MGG-stained; bone marrow smear
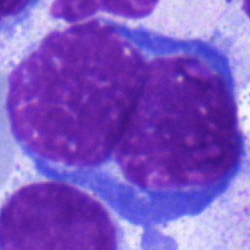 Q: Which cell type is shown here?
A: It is a nucleated red blood cell.